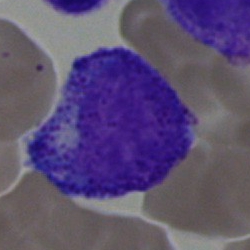Promyelocyte.